Bone marrow smear. Brightfield, 40× oil-immersion objective — 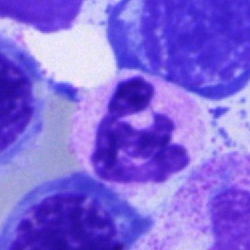 The cell shown is a polymorphonuclear neutrophil.